Pappenheim-stained · bone marrow smear.
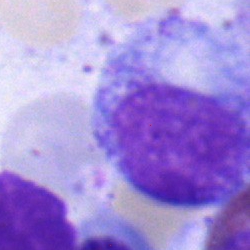
Classification — myelocyte.